MGG-stained · bone marrow smear · 40× oil immersion
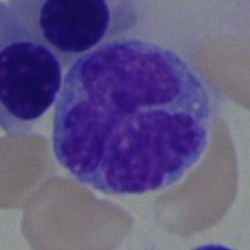
The cell is monocyte.